Cropped around one cell. 40× objective, oil immersion. Bone marrow smear
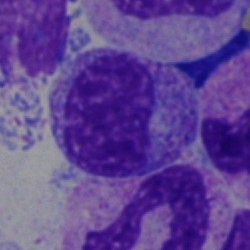
Cell: myelocyte.